Bone marrow aspirate smear; 40× objective, oil immersion:
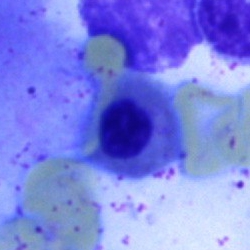
Q: What is shown here?
A: Erythroblast.